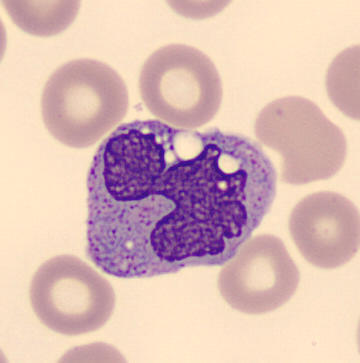

Classification: monocyte.

Acquisition: May Grünwald-Giemsa stain · peripheral blood film · cropped around one cell.